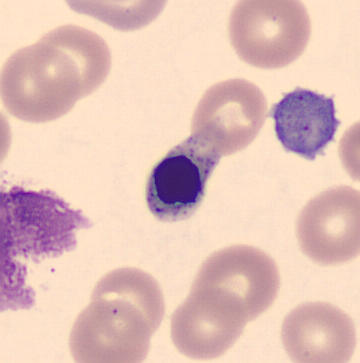 Peripheral blood smear; automated cell imaging (CellaVision DM96); 360 by 363 pixels.
Nucleated red cell.